Bone marrow aspirate smear — 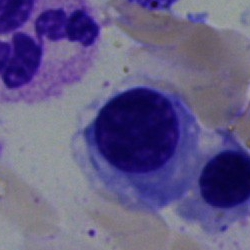 Classification = normoblast.